Bone marrow aspirate smear.
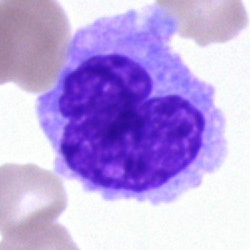
Cell at the center identified as a monocyte.